Bone marrow smear.
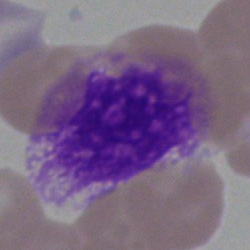 Specimen: bone marrow smear.
Morphological class: artefact.